250×250 · bone marrow aspirate smear — 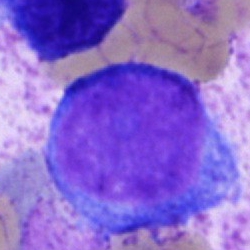 {"cell_type": "blast"}